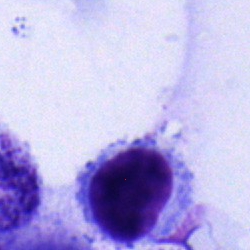Cell type = lymphocyte.